Bone marrow aspirate smear · Pappenheim-stained — 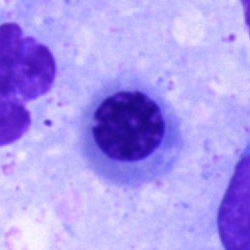Cell at the center identified as an erythroblast.